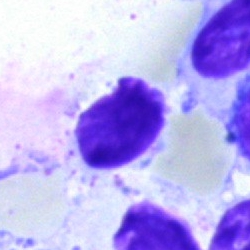

The cell shown is an artefact.